Bone marrow aspirate smear — 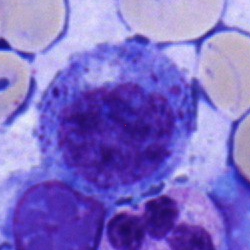
The cell shown is a promyelocyte.